Peripheral blood smear · cell of interest centered in the field: 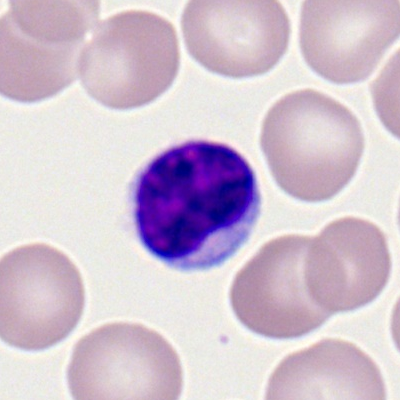 Showing a typical lymphocyte.